Bone marrow aspirate smear.
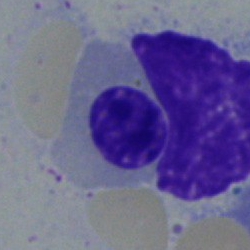
Classification = normoblast.